Bone marrow aspirate smear:
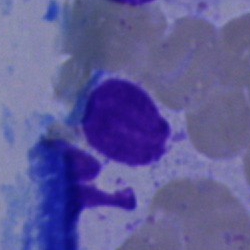 Impression — lymphocyte.